May-Grünwald-Giemsa/Pappenheim stain; bone marrow smear; 40× oil immersion:
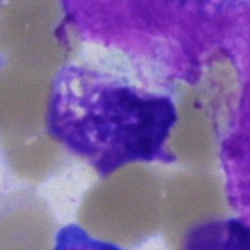 Classification = artifact.